Bone marrow aspirate smear:
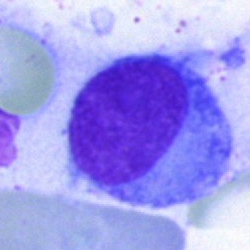Hairy cell.